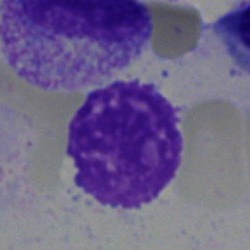Q: What is shown here?
A: This is an artefact.